Bone marrow smear:
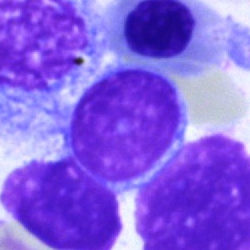 Morphological class — lymphocyte.